Bone marrow smear.
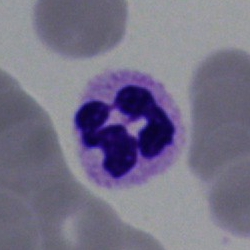
A neutrophil (segmented).